Bone marrow smear:
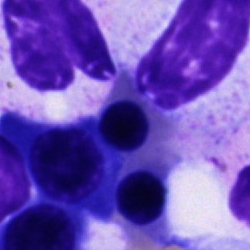
Morphology consistent with an unidentifiable cell.